Bone marrow smear:
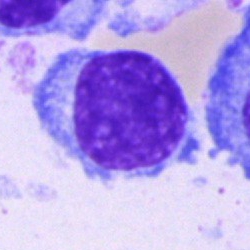
Lymphocyte.